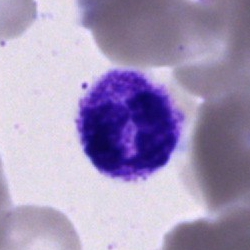
Showing a polymorphonuclear neutrophil.